Image size 250×250. Bone marrow smear.
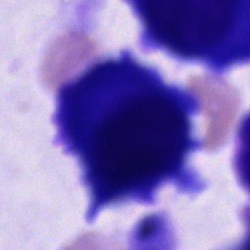 Plasma cell.